Bone marrow aspirate smear; brightfield microscopy, 40× oil immersion:
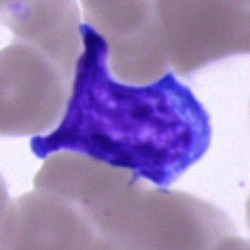
Q: Which cell type is shown here?
A: It is a lymphocyte.